Brightfield, 40× oil-immersion objective; 250 by 250 pixels; bone marrow aspirate smear: 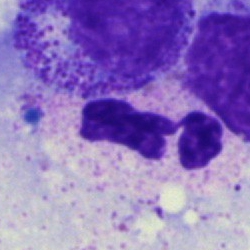

Specimen: bone marrow smear.
Cell type: neutrophil (segmented).
Lineage: myeloid.